Bone marrow aspirate smear
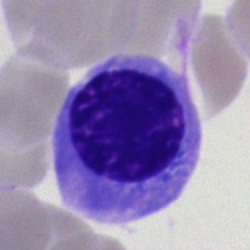

Cell = normoblast.